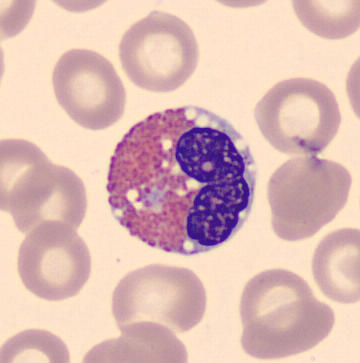

MGG-stained; peripheral blood smear.
Showing an eosinophilic granulocyte.